Bone marrow smear; 40× objective, oil immersion: 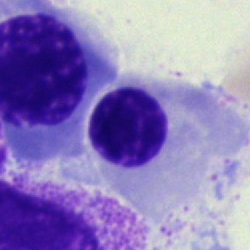 This is a normoblast.